Single-cell crop; bone marrow smear — 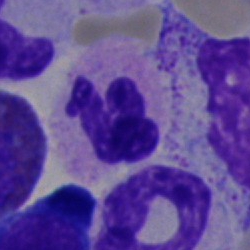

Specimen: bone marrow aspirate smear.
Classification: neutrophil (segmented).